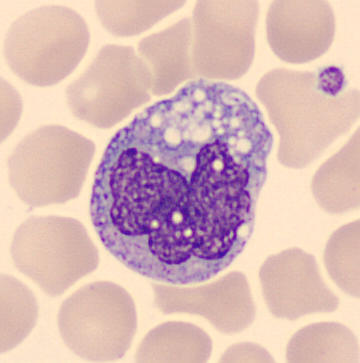
The cell type is monocyte.